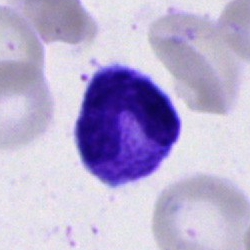

Morphological class — band neutrophil.